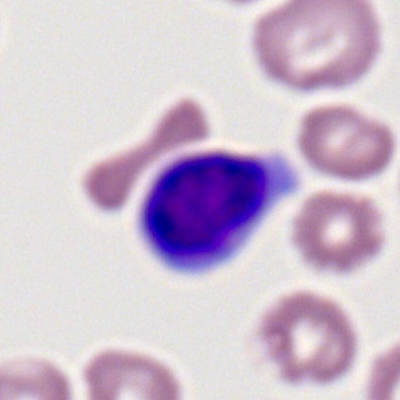
Typical lymphocyte.